Pappenheim-stained · bone marrow smear · brightfield microscopy, 40× oil immersion — 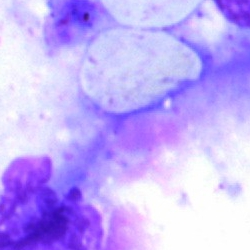 Morphological class = artifact.